Peripheral blood film.
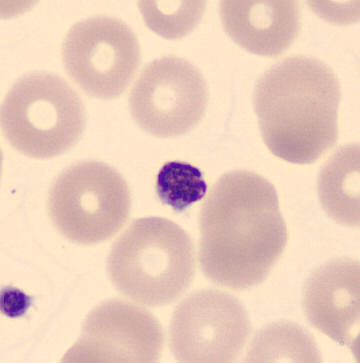{"cell_type": "platelet"}